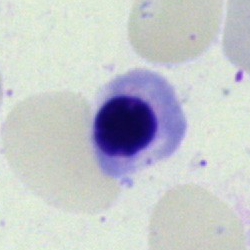

Morphology — normoblast.